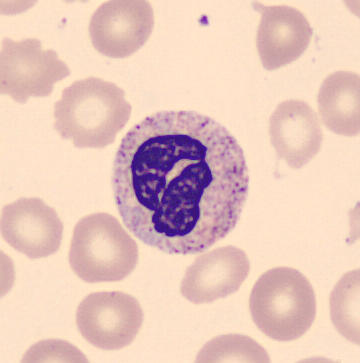

{"cell_type": "polymorphonuclear neutrophil", "lineage": "myeloid"}